Peripheral blood film
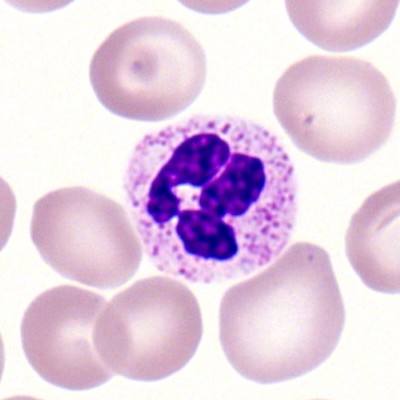

Cell at the center identified as a polymorphonuclear neutrophil.